MGG-stained. Bone marrow aspirate smear.
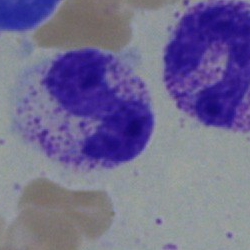 Morphological class — segmented neutrophil.